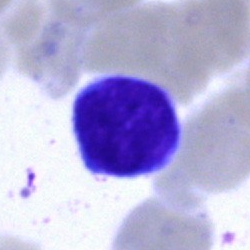
Morphological class = lymphocyte.